Bone marrow smear.
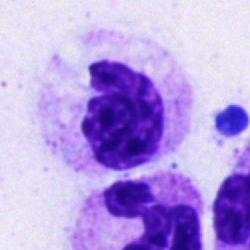
A segmented neutrophil.